Bone marrow aspirate smear: 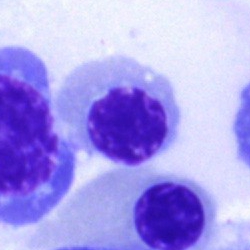

Q: Identify the cell.
A: It is a nucleated red cell.